Bone marrow aspirate smear.
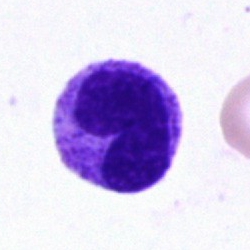

Morphological class — neutrophil (band).